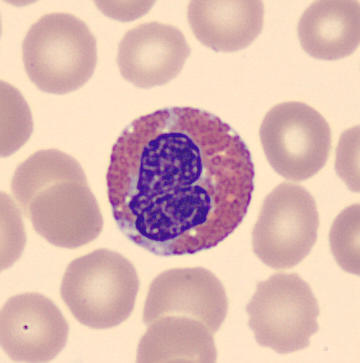Acquisition: Peripheral blood film.

Eosinophilic granulocyte.